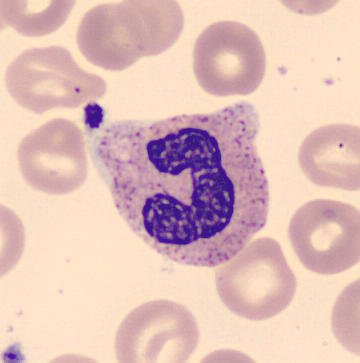 Band-form neutrophil. Peripheral blood smear.